Bone marrow aspirate smear; May-Grünwald-Giemsa stain.
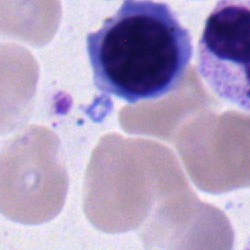

Normoblast.